Bone marrow smear:
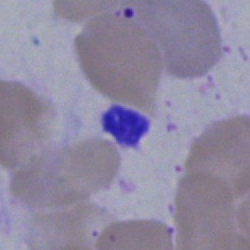Q: What is shown here?
A: This is an artifact.